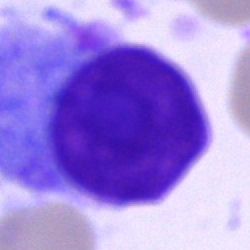Cell type — plasma cell.